Bone marrow smear — 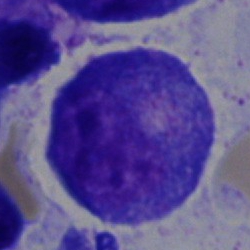

The classification is promyelocyte.